Bone marrow aspirate smear · brightfield microscopy, 40× oil immersion — 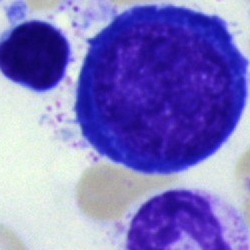
Specimen: bone marrow aspirate smear.
Cell type: proerythroblast.